Peripheral blood film:
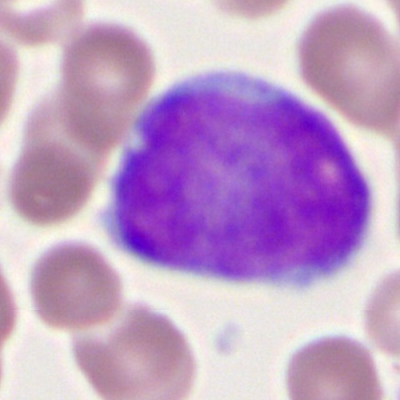 Cell: myeloblast.